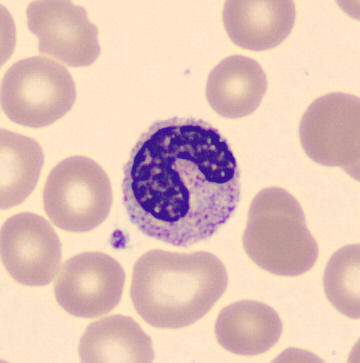
Neutrophil (band).

Acquisition: Peripheral blood smear.